Bone marrow aspirate smear; May-Grünwald-Giemsa stain.
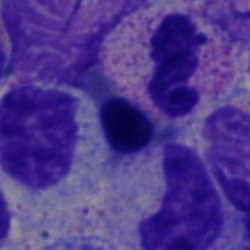 Q: What cell is this?
A: This is a segmented neutrophil.